40× oil immersion; May-Grünwald-Giemsa stain; bone marrow aspirate smear
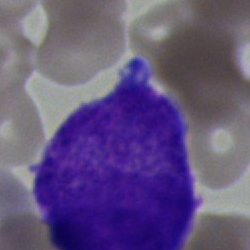 {"cell_type": "blast"}